Peripheral blood film — 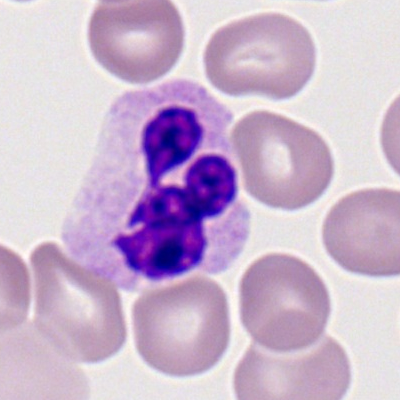
Cell at the center identified as a polymorphonuclear neutrophil.